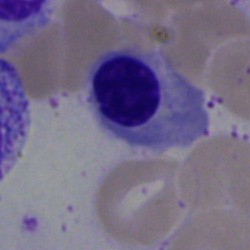 An erythroblast.